Bone marrow smear:
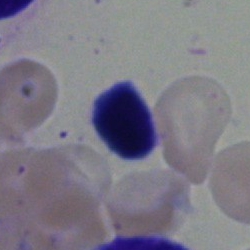

The cell type is lymphocyte.